MGG-stained. Brightfield, 40× oil-immersion objective. Bone marrow smear: 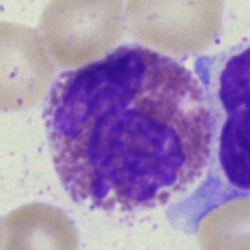Q: Which cell type is shown here?
A: It is an eosinophilic granulocyte.